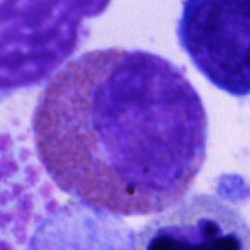Cell = eosinophilic granulocyte.